Bone marrow aspirate smear: 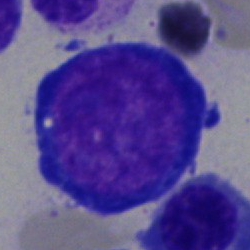

Showing a proerythroblast.